May-Grünwald-Giemsa/Pappenheim stain. Bone marrow smear
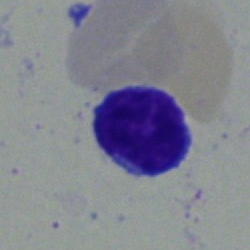Morphology → lymphocyte.